Single-cell crop. Bone marrow aspirate smear: 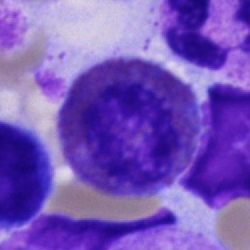

Q: Identify the cell.
A: Eosinophilic granulocyte.